Bone marrow aspirate smear
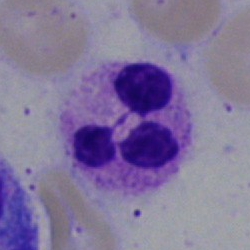

Morphological class = polymorphonuclear neutrophil.